Bone marrow smear: 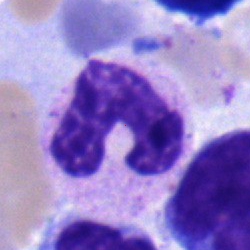
Specimen: bone marrow smear.
Cell type: band-form neutrophil.
Lineage: myeloid.